Bone marrow aspirate smear
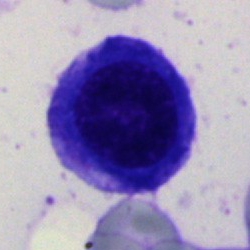Cell — nucleated red blood cell.